Bone marrow smear
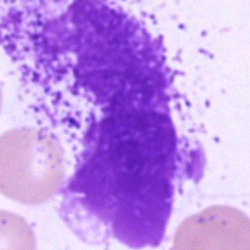
Classification: artefact.